Bone marrow aspirate smear:
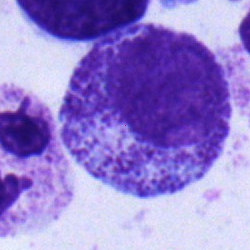
Q: Which cell type is shown here?
A: Myelocyte.